40× objective, oil immersion · bone marrow aspirate smear:
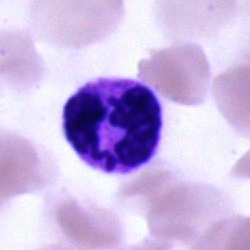
Showing a polymorphonuclear neutrophil.